Bone marrow smear — 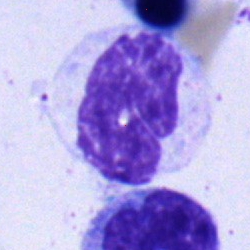
Morphology — metamyelocyte.